40× objective, oil immersion · bone marrow smear · May-Grünwald-Giemsa stain: 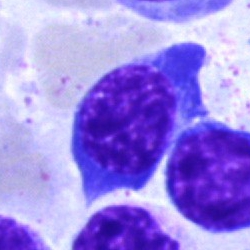Q: Identify the cell.
A: Nucleated red blood cell.